Bone marrow aspirate smear:
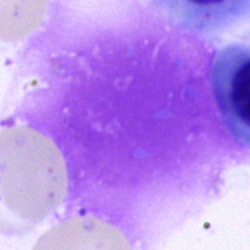

Classification — artefact.